Bone marrow aspirate smear
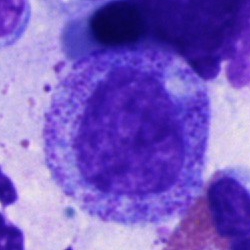 Showing a progranulocyte.